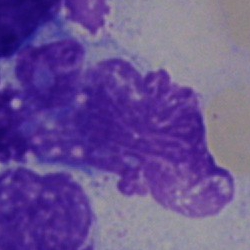Bone marrow smear showing an artefact.